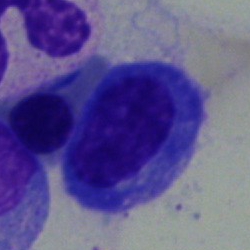
Showing a plasmacyte.